Bone marrow aspirate smear · May-Grünwald-Giemsa stain — 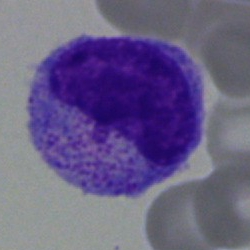 Myelocyte.